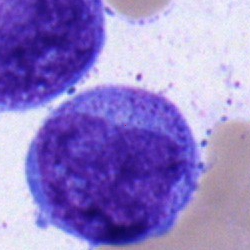

Morphology → blast.